Peripheral blood film.
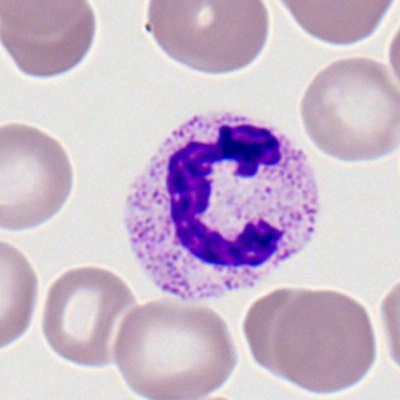
Cell type — segmented neutrophil.